Bone marrow smear — 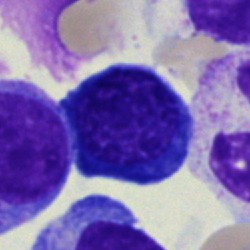Q: What is shown here?
A: It is an erythroblast.